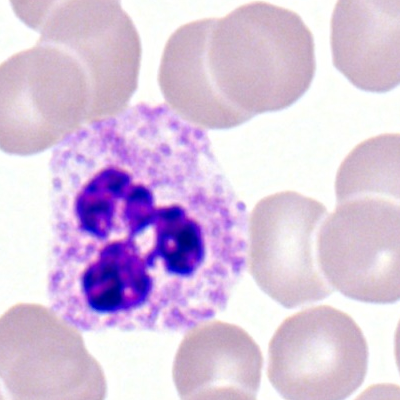

Specimen: peripheral blood film.
Morphological class: segmented neutrophil.